Bone marrow aspirate smear: 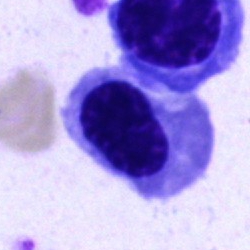Specimen: bone marrow smear.
Morphological class: nucleated red cell.
Lineage: erythroid.